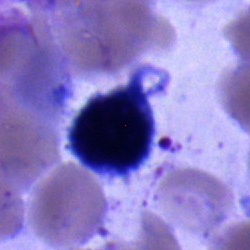

Morphology — lymphocyte.